Bone marrow aspirate smear — 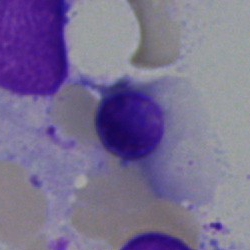Q: What is shown here?
A: It is an erythroblast.